Bone marrow smear.
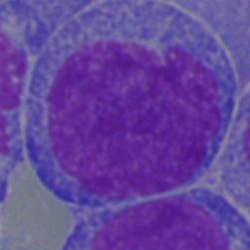 The classification is blast.